Image size 250×250; bone marrow smear: 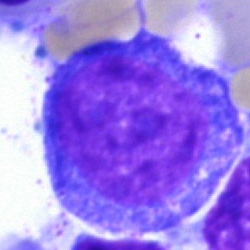
Q: Identify the cell.
A: This is a pronormoblast.